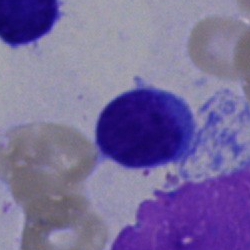
Classification — lymphocyte.